Bone marrow aspirate smear:
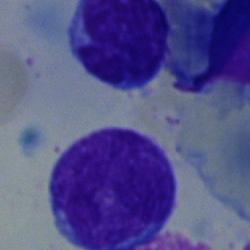
Classification = blast cell.